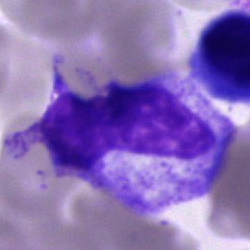 Morphology consistent with a band neutrophil.